Bone marrow smear — 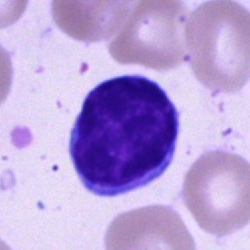Cell — lymphocyte.